Image size 250×250 · bone marrow aspirate smear.
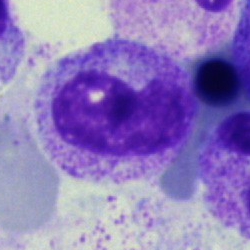 Morphology consistent with a metamyelocyte.